Cell of interest centered in the field; bone marrow smear; 250×250 px.
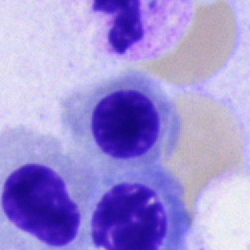
Classification: normoblast.